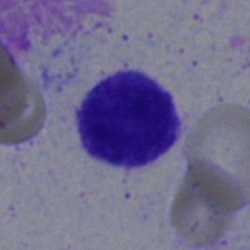

Bone marrow aspirate smear, cell at the center — lymphocyte.